Bone marrow aspirate smear: 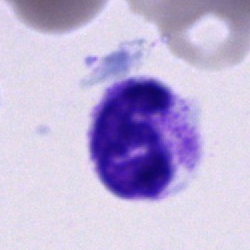

Classification — segmented neutrophil.